Bone marrow smear: 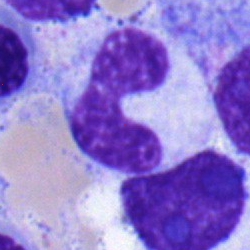 The cell is stab cell.